May-Grünwald-Giemsa/Pappenheim stain; bone marrow aspirate smear; brightfield, 40× oil-immersion objective.
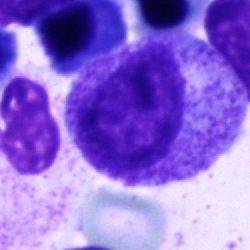 A myelocyte.